250×250 px · 40× oil immersion · bone marrow smear
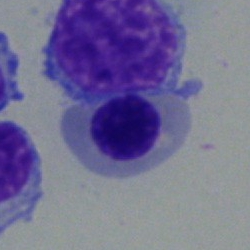

Q: What is shown here?
A: Nucleated red cell.